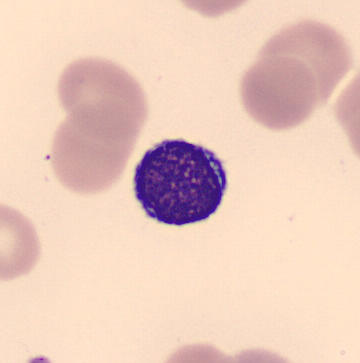
{"cell_type": "lymphocyte", "lineage": "lymphoid"} Image: Peripheral blood smear.